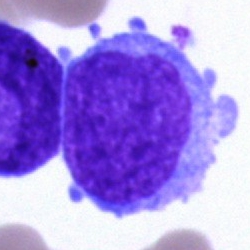The cell is blast.